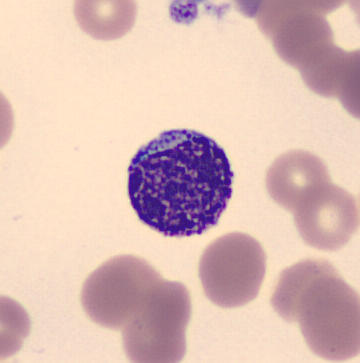

Preparation: Peripheral blood film. This is a myelocyte.